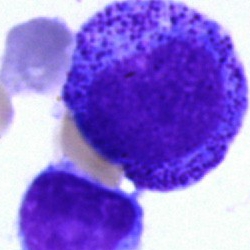

Specimen: bone marrow smear.
Morphological class: promyelocyte.
Lineage: myeloid.